Bone marrow aspirate smear
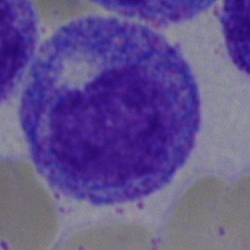Cell — progranulocyte.